Bone marrow aspirate smear; cell of interest centered in the field
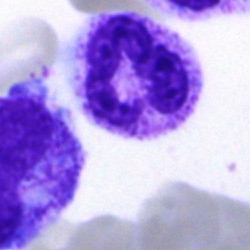

Q: What is shown here?
A: This is a polymorphonuclear neutrophil.